Bone marrow smear:
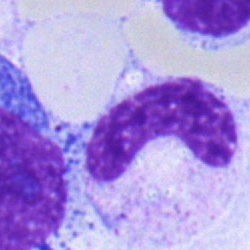 Q: Which cell type is shown here?
A: It is a stab cell.